MGG-stained · bone marrow smear · image size 250×250 — 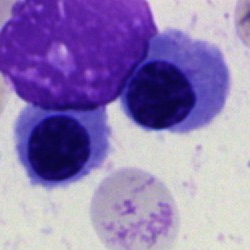 Q: What type of cell is this?
A: It is a normoblast.